Bone marrow smear; cropped around one cell
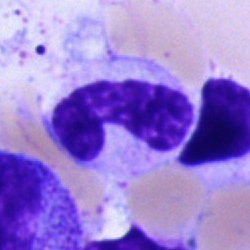

The cell shown is a band-form neutrophil.